Bone marrow smear; brightfield microscopy, 40× oil immersion: 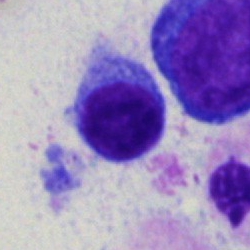

Q: Identify the cell.
A: This is a lymphocyte.